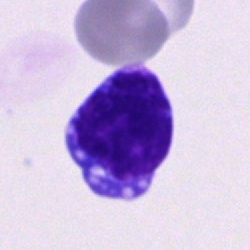

The cell shown is a blast.